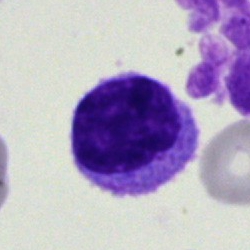 The morphological class is lymphocyte.